Brightfield, 40× oil-immersion objective; bone marrow smear
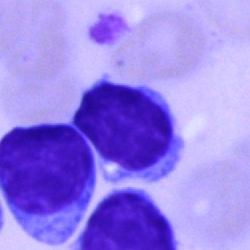
Q: Identify the cell.
A: It is a lymphocyte.